Peripheral blood smear.
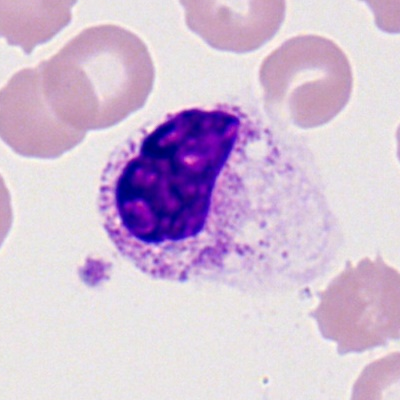
Specimen: peripheral blood film.
Classification: neutrophil (segmented).
Lineage: myeloid.